Bone marrow smear:
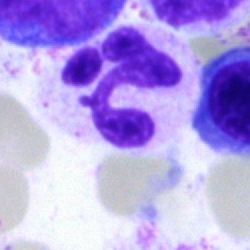{"cell_type": "neutrophil (segmented)"}